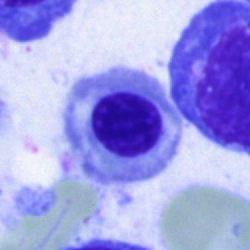 Morphology consistent with a nucleated red cell.